Bone marrow aspirate smear. 40× oil immersion
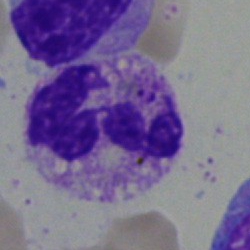

This is a segmented neutrophil.